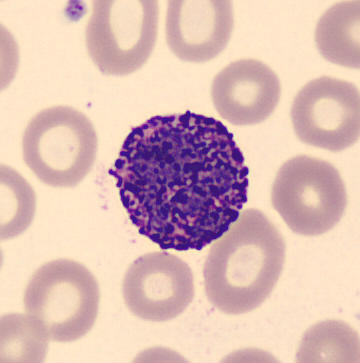
From a peripheral blood smear: a basophil.